Bone marrow smear. 250 by 250 pixels.
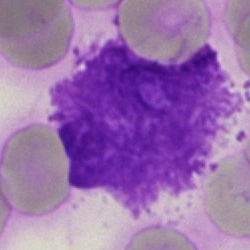 Cell — artefact.